May-Grünwald-Giemsa stain. Bone marrow smear:
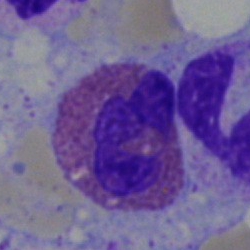Morphological class — eosinophil.